Bone marrow smear; brightfield, 40× oil-immersion objective: 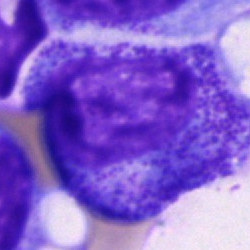Morphology consistent with a neutrophil (segmented).